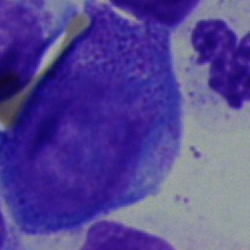 Q: What cell is this?
A: This is a progranulocyte.